Bone marrow smear: 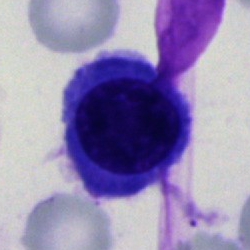 Classification — nucleated red cell.